Single-cell crop. Bone marrow aspirate smear.
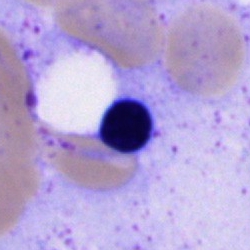

Nucleated red blood cell.